Bone marrow aspirate smear
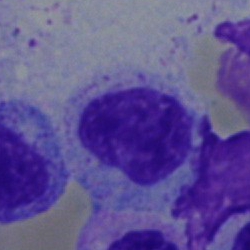

Specimen: bone marrow aspirate smear.
Cell type: myelocyte.
Lineage: myeloid.